Bone marrow aspirate smear · 40× oil immersion
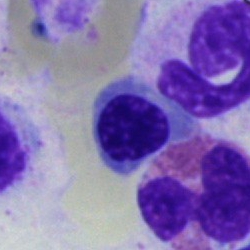

Q: Which cell type is shown here?
A: A normoblast.